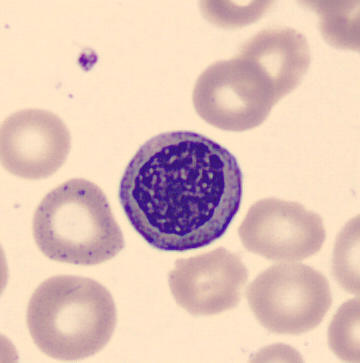Morphology → myelocyte.